Bone marrow smear — 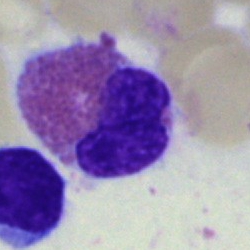Cell at the center identified as an eosinophil.